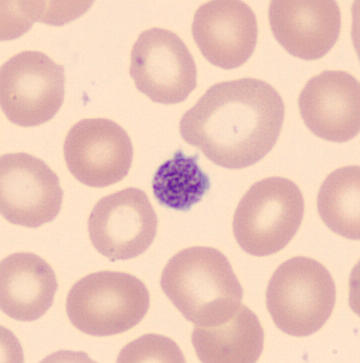
Peripheral blood film.
Morphological class: platelet (thrombocyte).